Brightfield, 40× oil-immersion objective · bone marrow aspirate smear:
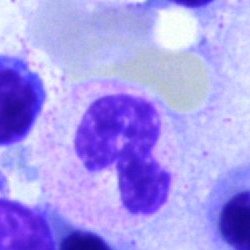Morphology consistent with a neutrophil (segmented).